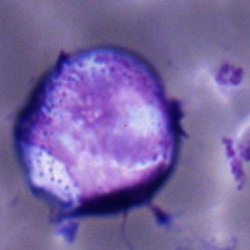 Q: Identify the cell.
A: It is a monocyte.